May-Grünwald-Giemsa/Pappenheim stain; bone marrow aspirate smear:
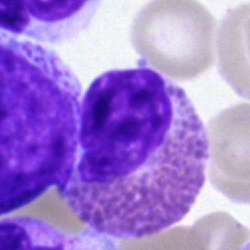

{"cell_type": "eosinophilic granulocyte"}